Bone marrow aspirate smear
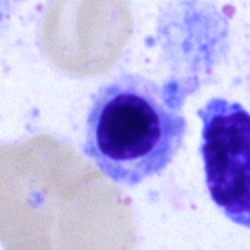
Morphology — nucleated red blood cell.